Bone marrow aspirate smear; 40× objective, oil immersion:
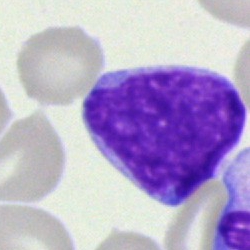Showing a blast cell.